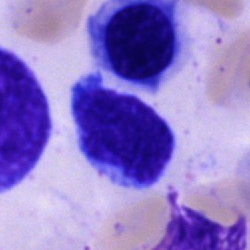
Q: Which cell type is shown here?
A: It is a lymphocyte.